Bone marrow smear — 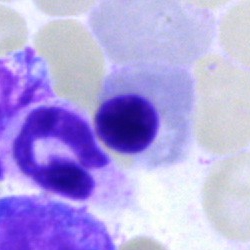

Morphology → normoblast.